250 by 250 pixels. Bone marrow smear. Brightfield, 40× oil-immersion objective.
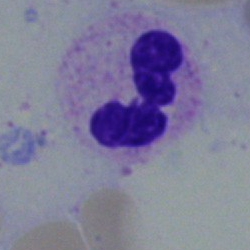 Showing a polymorphonuclear neutrophil.